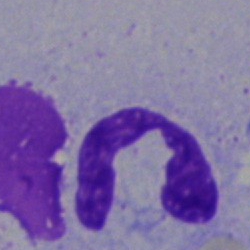 {"cell_type": "segmented neutrophil"}